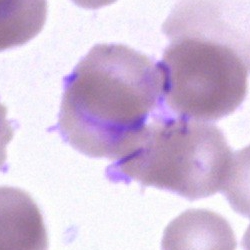Cell — artifact.